Peripheral blood film:
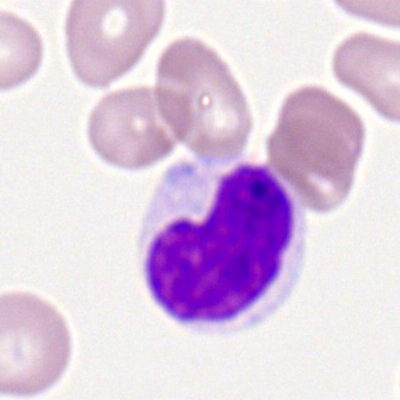Lymphocyte.